Bone marrow smear. Brightfield microscopy, 40× oil immersion
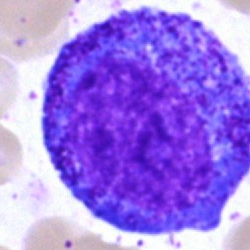Cell type — progranulocyte.